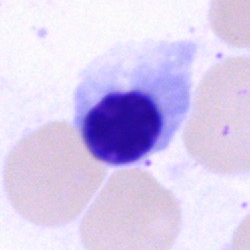 Single-cell crop from a bone marrow smear: erythroblast.